Bone marrow smear; May-Grünwald-Giemsa/Pappenheim stain — 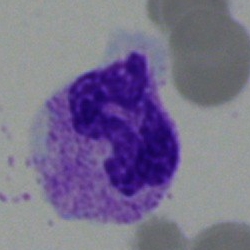 Specimen: bone marrow aspirate smear.
Cell type: polymorphonuclear neutrophil.